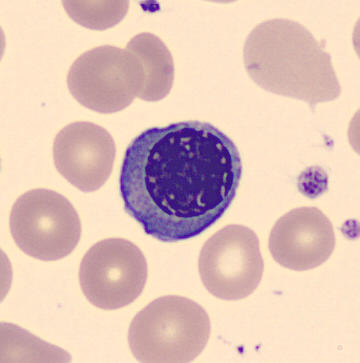Showing a normoblast. Image: Peripheral blood smear.